Cell of interest centered in the field; bone marrow smear — 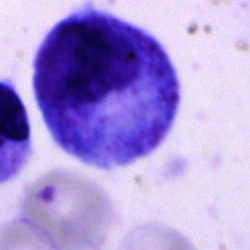
Q: Which cell type is shown here?
A: Progranulocyte.